MGG stain · peripheral blood smear.
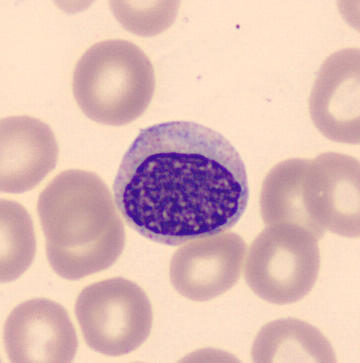Specimen: peripheral blood film.
Cell: myelocyte.